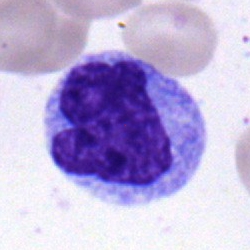

{"cell_type": "monocyte", "lineage": "myeloid"}